Image size 250×250 · bone marrow smear.
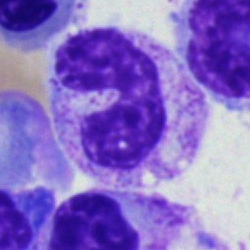 Impression — neutrophil (band).